Bone marrow aspirate smear: 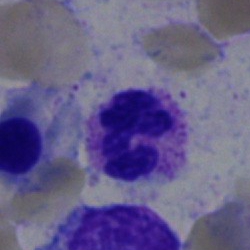Morphology consistent with a basophilic granulocyte.